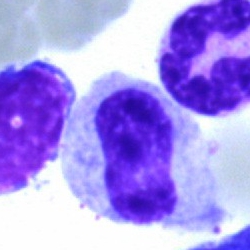
Q: What type of cell is this?
A: It is a segmented neutrophil.